250×250 px; bone marrow aspirate smear; cropped around one cell
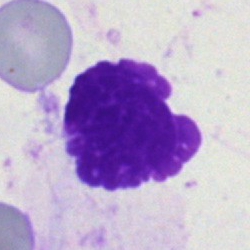
An artifact.